Bone marrow aspirate smear; May-Grünwald-Giemsa/Pappenheim stain; field centered on one cell
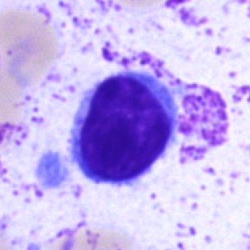
Showing a lymphocyte.